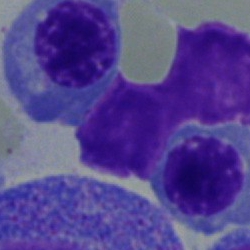Impression — erythroblast.